Bone marrow smear — 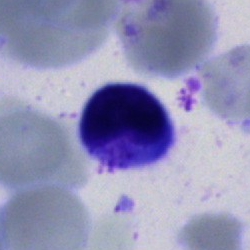

Impression → artefact.